Bone marrow aspirate smear:
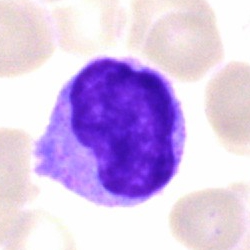Classification — lymphocyte.